MGG-stained; bone marrow smear.
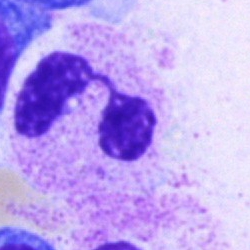
Q: Identify the cell.
A: A neutrophil (segmented).